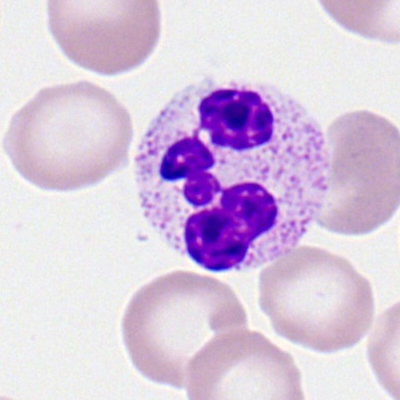Peripheral blood film, cell at the center — polymorphonuclear neutrophil.